Bone marrow aspirate smear.
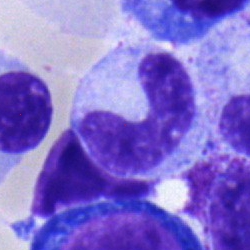

Q: What is shown here?
A: This is a band neutrophil.